Bone marrow aspirate smear; 250×250 px
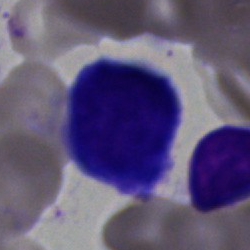 Q: What cell is this?
A: It is a lymphocyte.